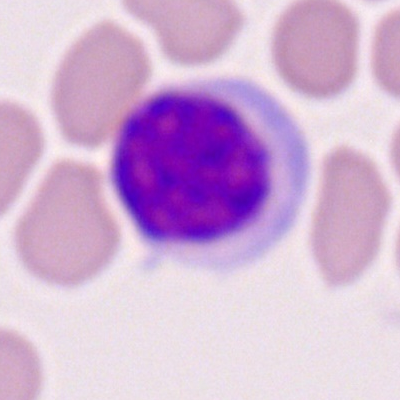
The cell shown is a typical lymphocyte.